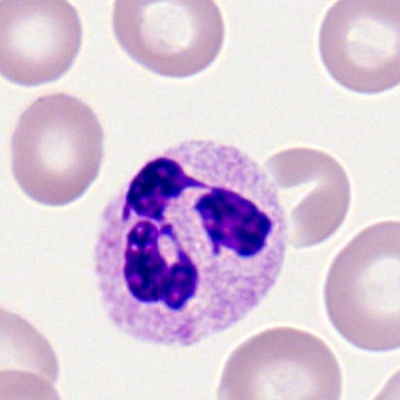 Single-cell crop from a peripheral blood smear: polymorphonuclear neutrophil.